Peripheral blood smear: 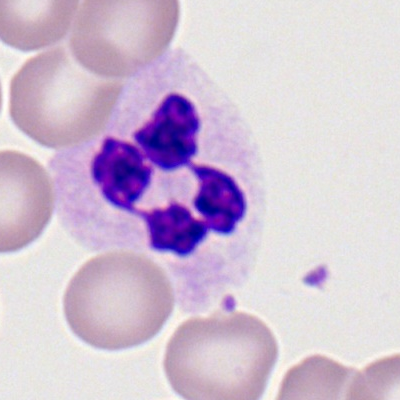

Specimen: peripheral blood film.
Cell type: polymorphonuclear neutrophil.
Lineage: myeloid.